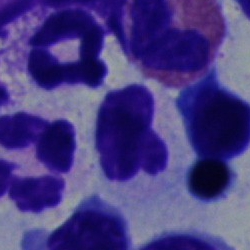

The cell shown is a polymorphonuclear neutrophil.